250×250 · bone marrow smear · brightfield microscopy, 40× oil immersion: 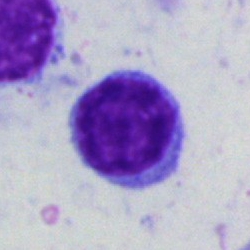

Cell type: lymphocyte.